Bone marrow aspirate smear.
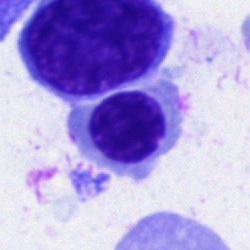

Q: What type of cell is this?
A: This is a nucleated red blood cell.